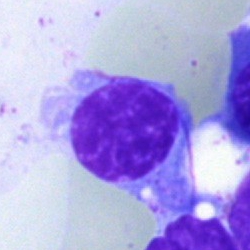

The classification is lymphocyte.